Bone marrow smear
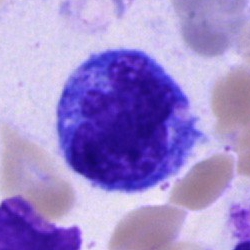

Q: Identify the cell.
A: This is a monocyte.